Peripheral blood film:
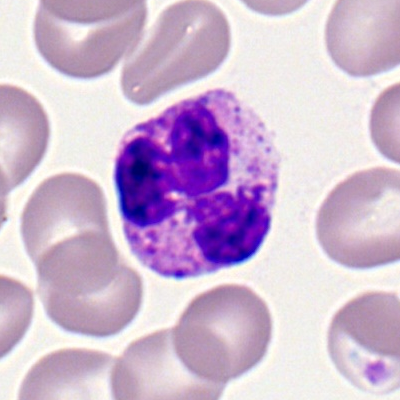
Morphology — basophil.